Bone marrow smear:
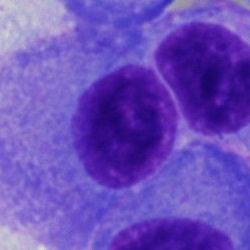Q: Which cell type is shown here?
A: A plasmacyte.